Bone marrow smear. 40× objective, oil immersion — 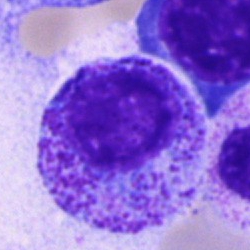Cell at the center identified as a progranulocyte.